Single-cell crop · bone marrow aspirate smear · brightfield, 40× oil-immersion objective
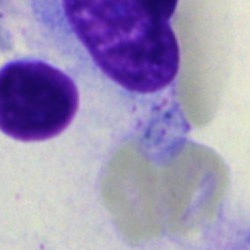 Specimen: bone marrow smear.
Cell type: artifact.